Peripheral blood film · single-cell crop · Romanowsky-type stain.
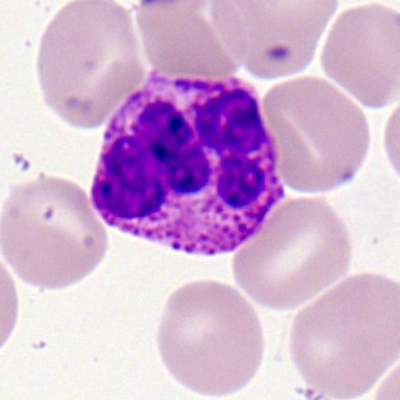The cell shown is a basophil.